250×250. Bone marrow aspirate smear:
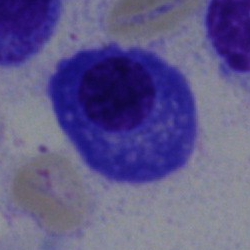The morphological class is plasmacyte.